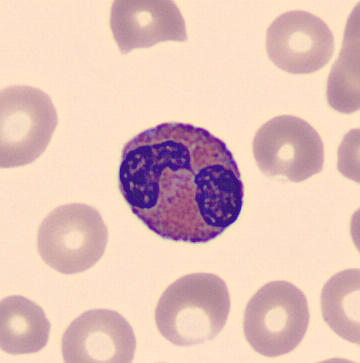

Image: Peripheral blood smear · 360×363 px.
{"cell_type": "eosinophilic granulocyte", "lineage": "myeloid"}